400×400. Single-cell crop. Peripheral blood film: 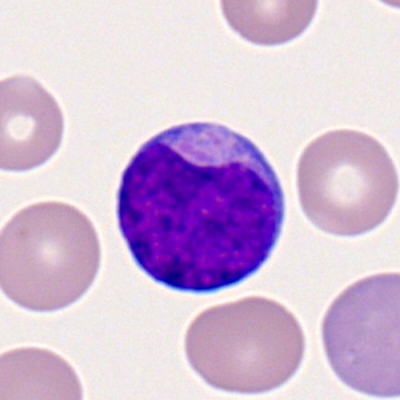
Showing a myeloid blast.